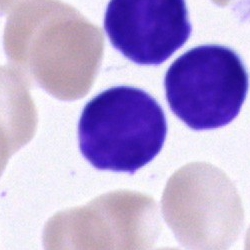
Specimen: bone marrow smear.
Morphological class: lymphocyte.
Lineage: lymphoid.